Peripheral blood film
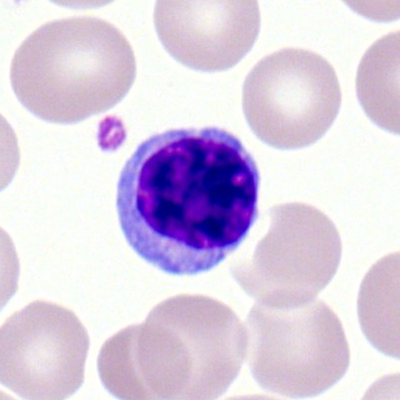
A typical lymphocyte.